May-Grünwald-Giemsa/Pappenheim stain; image size 250×250; bone marrow smear — 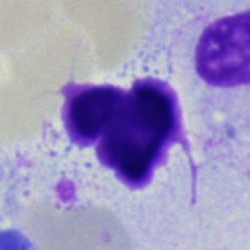 Q: What is shown here?
A: This is an artifact.